Cropped around one cell. Bone marrow smear — 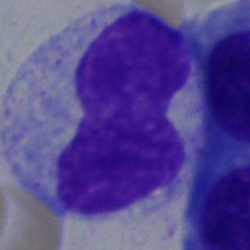

The cell shown is a monocyte.